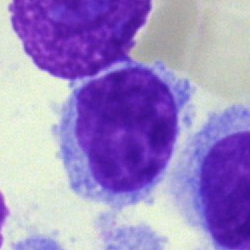The classification is hairy cell.